Bone marrow aspirate smear:
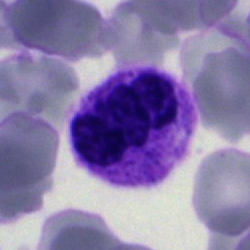Showing a segmented neutrophil.